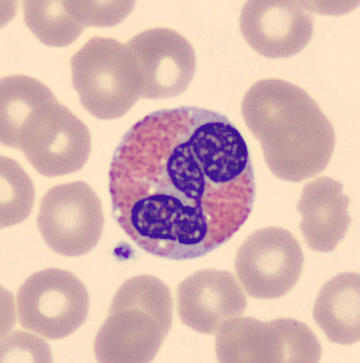Classification: eosinophil.
Preparation: May-Grünwald-Giemsa-stained · imaged on a CellaVision DM96 analyser · peripheral blood smear.